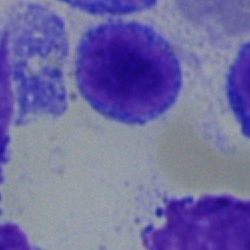
This is a lymphocyte.